May-Grünwald-Giemsa/Pappenheim stain; single-cell crop; bone marrow aspirate smear: 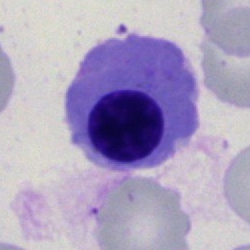 Morphology consistent with a normoblast.